Bone marrow aspirate smear: 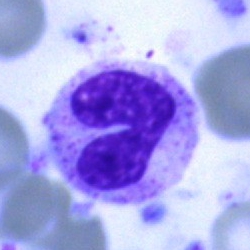

Q: What is shown here?
A: It is a segmented neutrophil.